Bone marrow smear
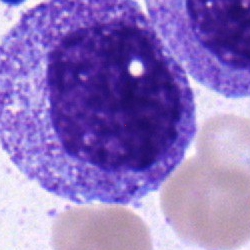 Q: What is the morphological classification of this cell?
A: This is a myelocyte.